Bone marrow aspirate smear; 250×250 px: 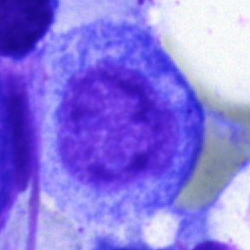Showing a promyelocyte.